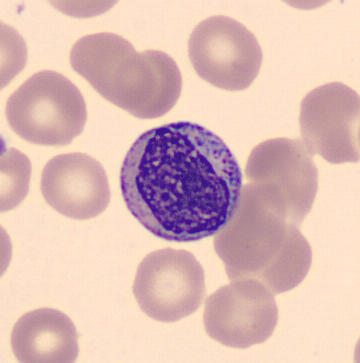 Q: What is this?
A: A myelocyte.